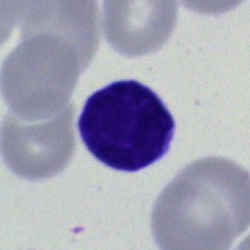 Cell type — lymphocyte.